Bone marrow aspirate smear; single-cell crop:
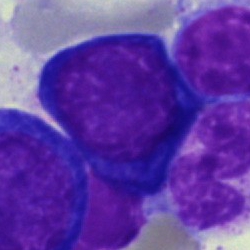

Morphology consistent with a pronormoblast.